Bone marrow smear: 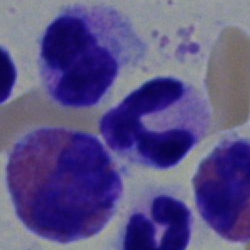
Cell at the center identified as a neutrophil (segmented).